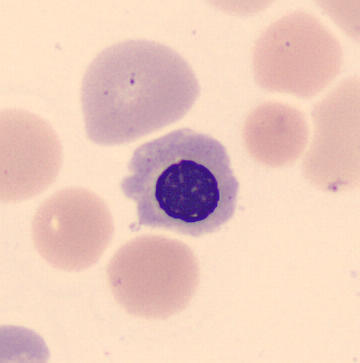 Preparation: Peripheral blood smear · cell of interest centered in the field.

The morphological class is erythroblast.